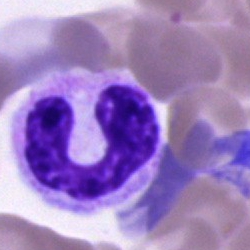Classification — neutrophil (band).